Bone marrow aspirate smear; cropped around one cell: 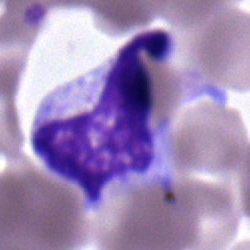
Morphology → metamyelocyte.